Bone marrow aspirate smear.
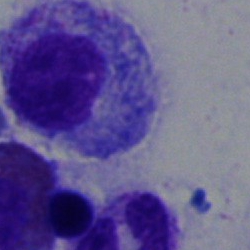A progranulocyte.